Peripheral blood film — 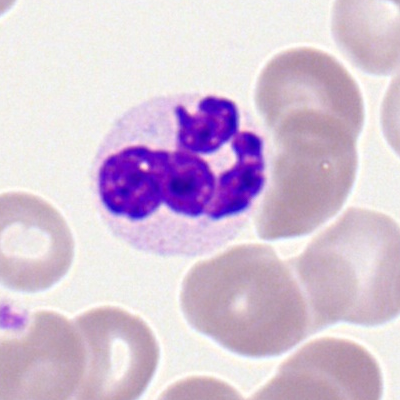

Cell = polymorphonuclear neutrophil.